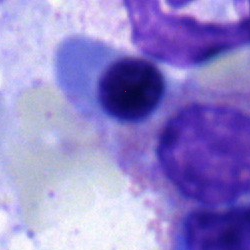 Single-cell crop from a bone marrow smear: nucleated red cell.